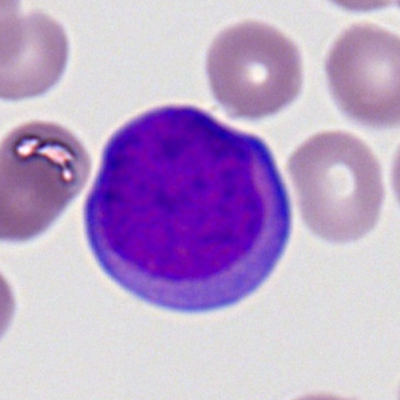
Classification = myeloid blast.